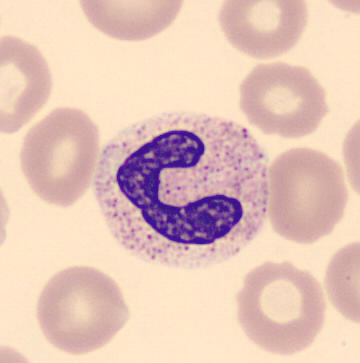

Single-cell crop from a peripheral blood smear: stab cell.